Cropped around one cell · bone marrow aspirate smear:
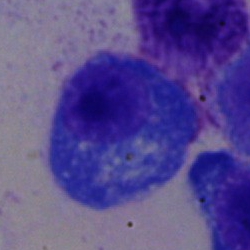 The cell shown is a plasmacyte.